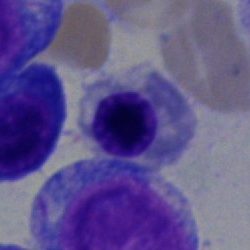
A nucleated red blood cell.